Bone marrow smear: 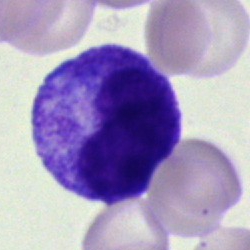

This is a metamyelocyte.